40× objective, oil immersion · bone marrow aspirate smear · image size 250×250: 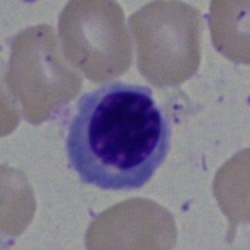A nucleated red cell.